Brightfield, 40× oil-immersion objective. Cropped around one cell. Bone marrow aspirate smear
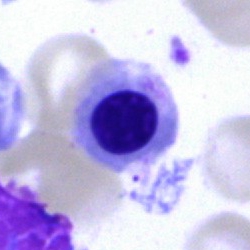Impression → nucleated red blood cell.